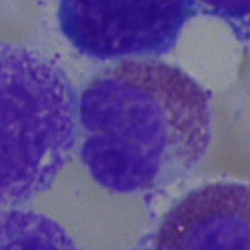

Cell type = eosinophil.